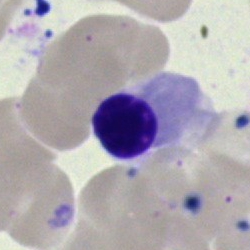
Cell: nucleated red blood cell.